Bone marrow smear. 40× oil immersion. 250×250
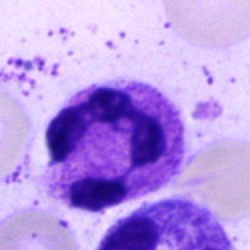

Impression → neutrophil (segmented).